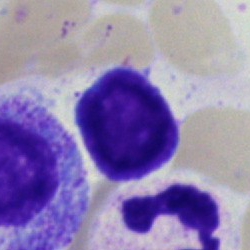
Specimen: bone marrow smear.
Cell type: lymphocyte.